Bone marrow smear
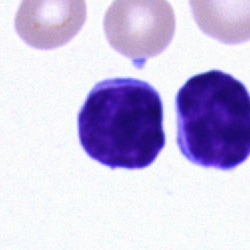 Impression → lymphocyte.